Bone marrow aspirate smear: 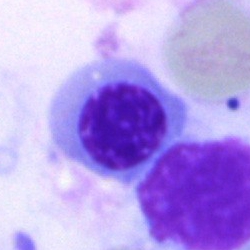A nucleated red cell.